Bone marrow aspirate smear — 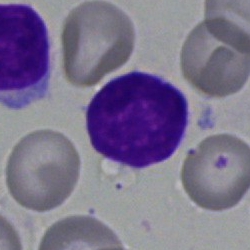

Cell type: lymphocyte.